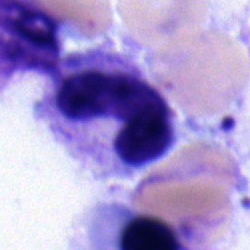

Bone marrow aspirate smear, cell at the center — stab cell.